250 by 250 pixels · bone marrow smear
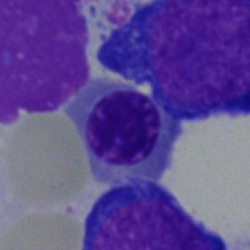

Q: What type of cell is this?
A: It is a nucleated red blood cell.